Bone marrow smear; 250 by 250 pixels.
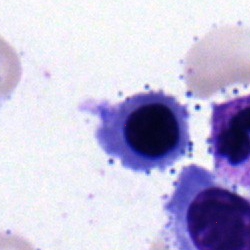Cell type: normoblast.